Brightfield microscopy, 40× oil immersion · bone marrow aspirate smear · 250×250
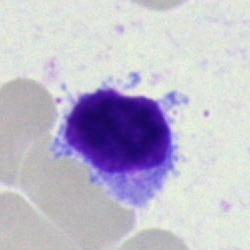 Classification: lymphocyte.